Bone marrow smear
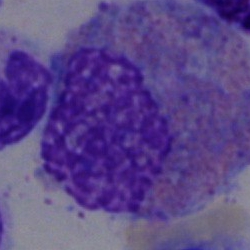 Impression → eosinophil.